Bone marrow smear
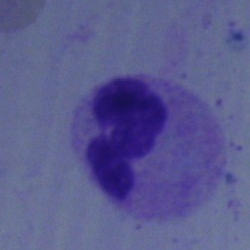 Morphology consistent with a neutrophil (segmented).